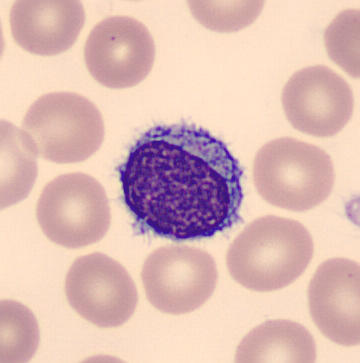Classification = lymphocyte.